Bone marrow aspirate smear · May-Grünwald-Giemsa/Pappenheim stain · image size 250×250:
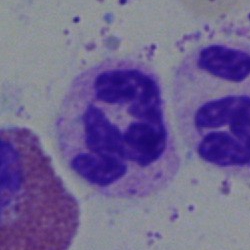Specimen: bone marrow smear.
Cell: neutrophil (segmented).
Lineage: myeloid.